Image size 250×250; field centered on one cell; bone marrow aspirate smear.
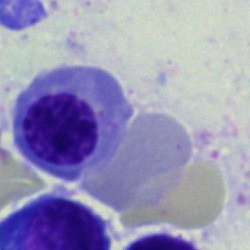Showing a nucleated red cell.